Pappenheim-stained; bone marrow aspirate smear:
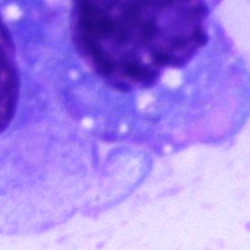Plasmacyte.